Bone marrow smear. Field centered on one cell — 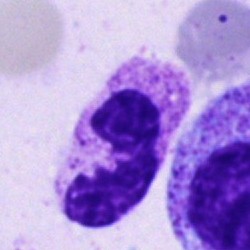Specimen: bone marrow aspirate smear.
Cell type: segmented neutrophil.